Brightfield, 40× oil-immersion objective; bone marrow aspirate smear:
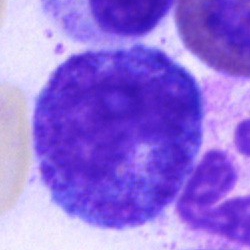

Q: What cell is this?
A: Progranulocyte.